Peripheral blood film · Romanowsky stain: 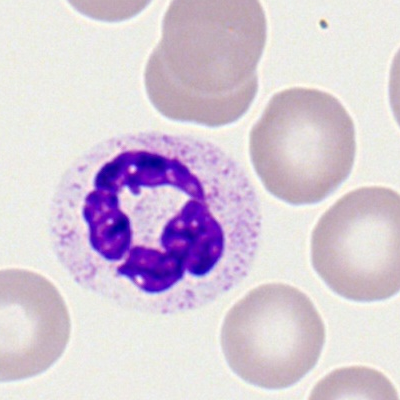Cell at the center identified as a segmented neutrophil.